Bone marrow smear
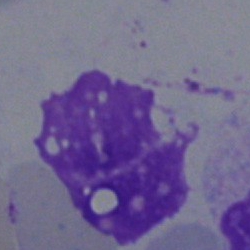
Cell type = artefact.